Bone marrow aspirate smear — 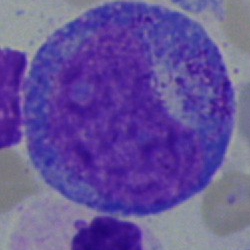
Q: Identify the cell.
A: It is a progranulocyte.